Brightfield, 40× oil-immersion objective; bone marrow aspirate smear; May-Grünwald-Giemsa stain
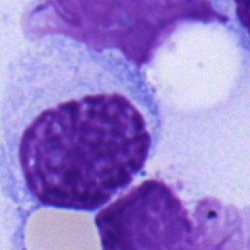Morphology — lymphocyte.